Bone marrow aspirate smear:
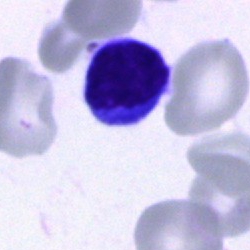Morphology consistent with a lymphocyte.